Brightfield microscopy, 40× oil immersion; bone marrow smear
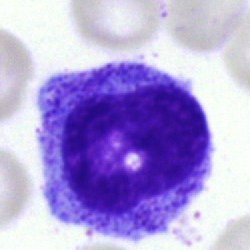
The classification is promyelocyte.